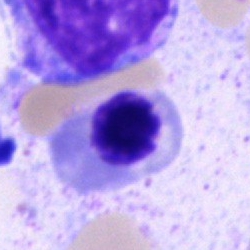
Impression — erythroblast.